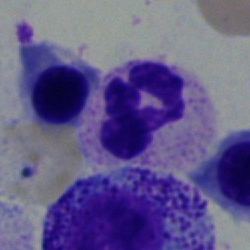 The cell shown is a polymorphonuclear neutrophil.